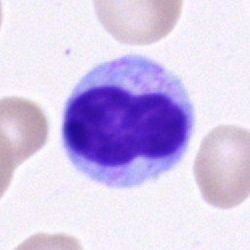
Morphology consistent with an unidentifiable cell.